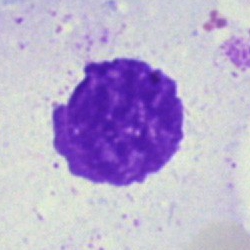
Q: What is shown here?
A: This is an artefact.